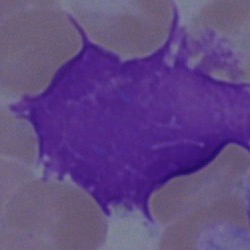Specimen: bone marrow aspirate smear.
Morphological class: artifact.